Bone marrow smear: 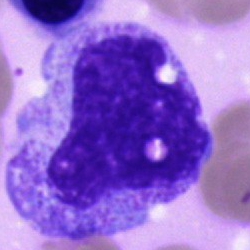 Specimen: bone marrow smear.
Morphological class: promyelocyte.